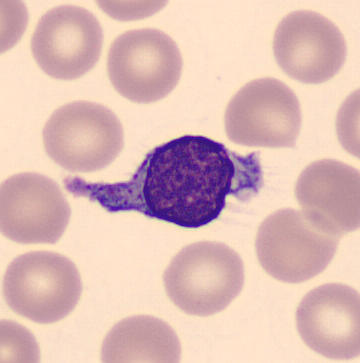 Specimen: peripheral blood smear.
Cell: lymphocyte.
Lineage: lymphoid.